M8 digital microscope (Precipoint), 100× oil immersion · peripheral blood smear — 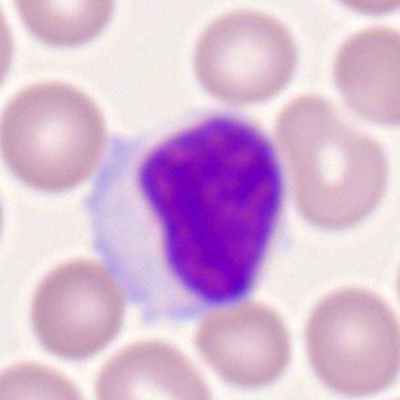Q: Identify the cell.
A: It is a typical lymphocyte.